Single-cell crop. Bone marrow aspirate smear:
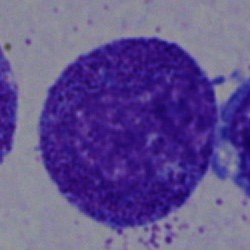 Specimen: bone marrow aspirate smear.
Cell type: promyelocyte.
Lineage: myeloid.